Bone marrow aspirate smear. May-Grünwald-Giemsa stain.
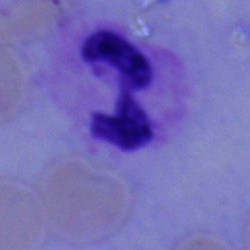This is a polymorphonuclear neutrophil.